Bone marrow aspirate smear · cell of interest centered in the field · 250×250 px:
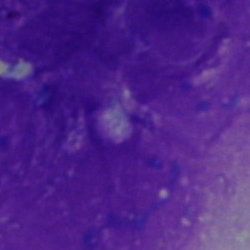

Cell type — artifact.